Bone marrow smear
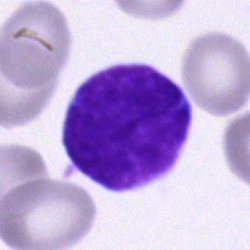

Morphological class = lymphocyte.